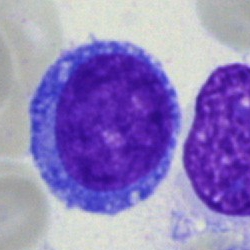Morphology consistent with a blast.